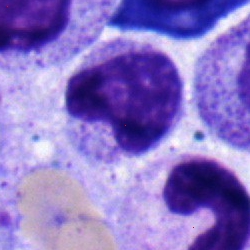 Cell at the center identified as a metamyelocyte.